Bone marrow smear
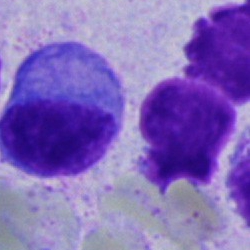A plasma cell.